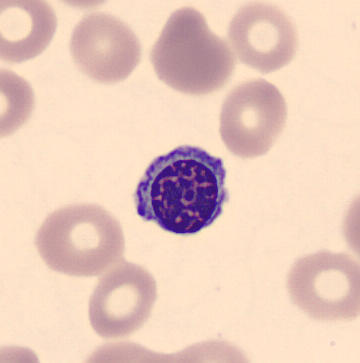

Specimen: peripheral blood film.
Cell type: nucleated red cell.
Lineage: erythroid.

Image: Automated cell imaging (CellaVision DM96).